Bone marrow aspirate smear:
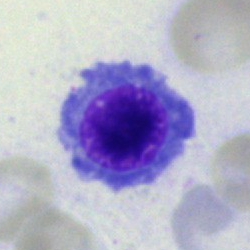 Nucleated red blood cell.